Bone marrow aspirate smear · brightfield microscopy, 40× oil immersion.
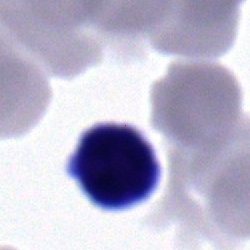 Morphology consistent with a lymphocyte.